Bone marrow aspirate smear · field centered on one cell
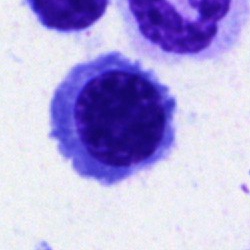Normoblast.